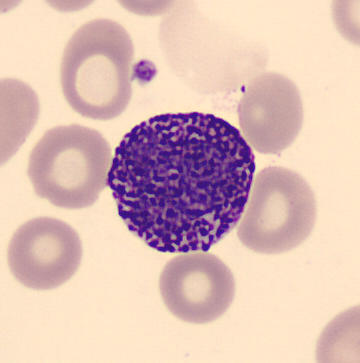
Specimen: peripheral blood smear.
Classification: basophilic granulocyte.